Bone marrow aspirate smear
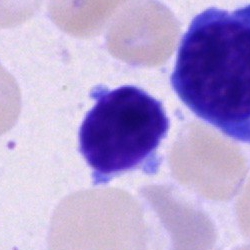

Morphology — lymphocyte.